Bone marrow smear.
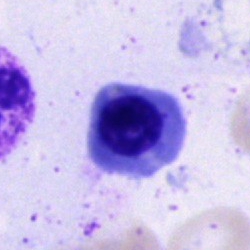Impression → erythroblast.